MGG-stained. Bone marrow aspirate smear:
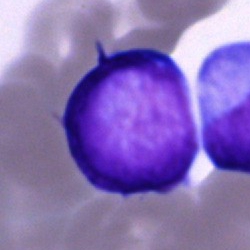A blast cell.